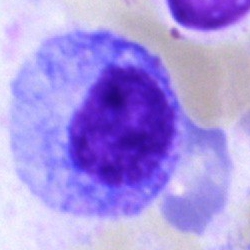

Q: What is the morphological classification of this cell?
A: It is a progranulocyte.